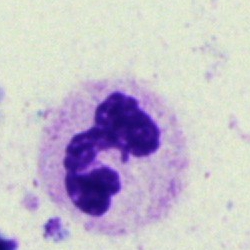

Impression — polymorphonuclear neutrophil.